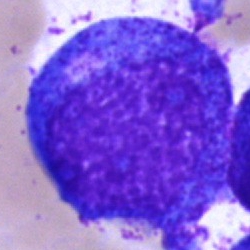
The cell is promyelocyte.